Bone marrow smear
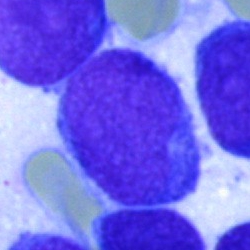Q: What cell is this?
A: Blast.